Bone marrow aspirate smear: 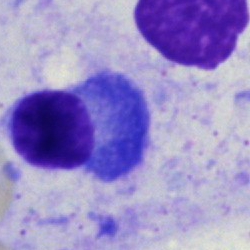 Showing a plasma cell.